Image size 250×250 · Pappenheim-stained · bone marrow aspirate smear: 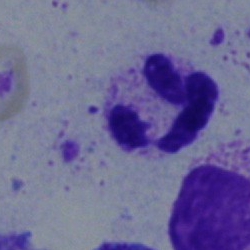The cell shown is a segmented neutrophil.